Bone marrow aspirate smear · brightfield, 40× oil-immersion objective.
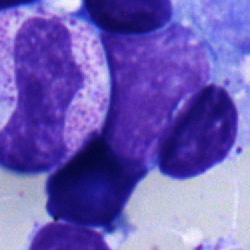 Q: Identify the cell.
A: A lymphocyte.